Bone marrow smear; single-cell crop: 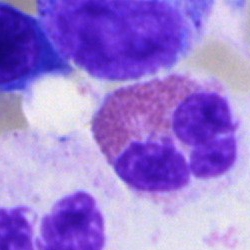

{"cell_type": "eosinophil"}